May-Grünwald-Giemsa stain; bone marrow aspirate smear:
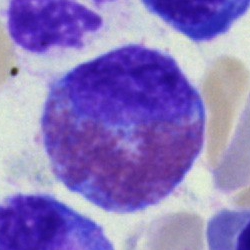
Morphology — eosinophilic granulocyte.